Bone marrow smear; cropped around one cell; 40× oil immersion.
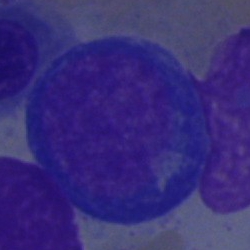

This is a proerythroblast.